Bone marrow smear.
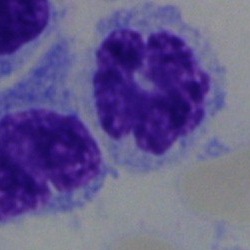
Cell at the center identified as a monocyte.